Bone marrow aspirate smear · image size 250×250:
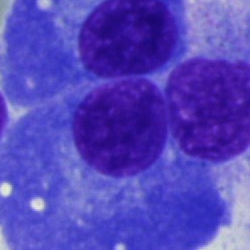 Cell type: plasma cell.